Cell of interest centered in the field · May-Grünwald-Giemsa/Pappenheim stain · bone marrow smear — 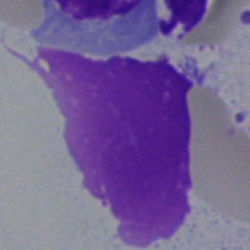This is an artefact.